Bone marrow smear: 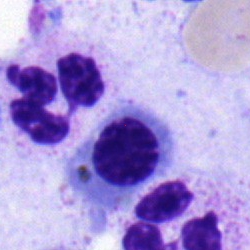

Impression → normoblast.